Bone marrow aspirate smear — 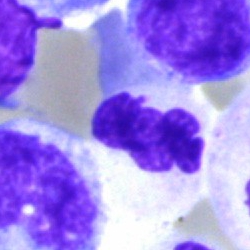 Classification — artifact.